Bone marrow smear · image size 250×250:
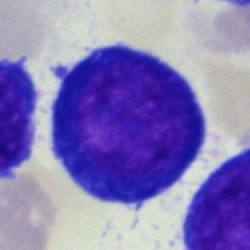
Q: Identify the cell.
A: It is a proerythroblast.